Bone marrow smear: 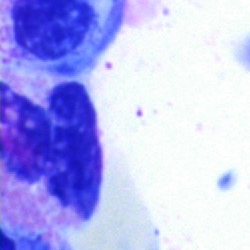 This is an artefact.